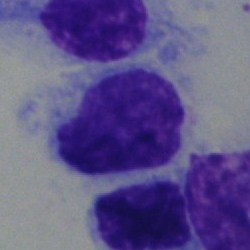

Specimen: bone marrow aspirate smear.
Morphological class: hairy cell.